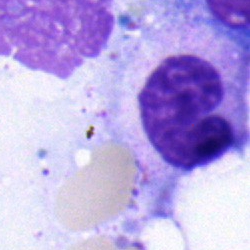
Impression → band neutrophil.